250 by 250 pixels; bone marrow aspirate smear — 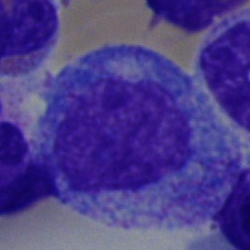
Q: What cell is this?
A: A promyelocyte.